Bone marrow smear · 40× oil immersion
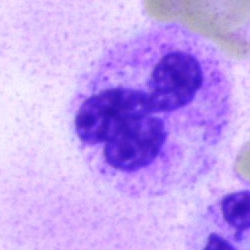

A polymorphonuclear neutrophil.